Bone marrow aspirate smear — 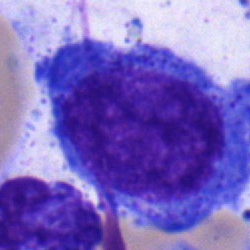

Specimen: bone marrow aspirate smear.
Cell type: blast.